Peripheral blood smear:
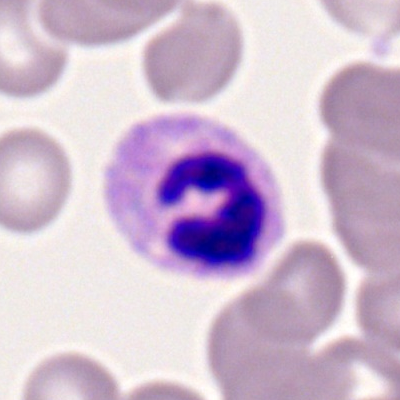 Q: What type of cell is this?
A: It is a neutrophil (segmented).